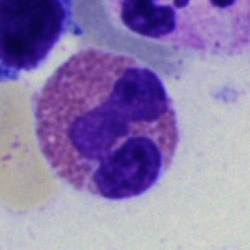
Specimen: bone marrow aspirate smear.
Classification: eosinophilic granulocyte.
Lineage: myeloid.